May-Grünwald-Giemsa stain. Bone marrow smear:
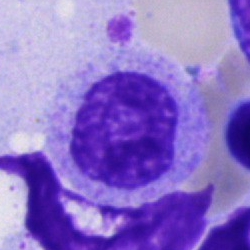 Cell type — myelocyte.